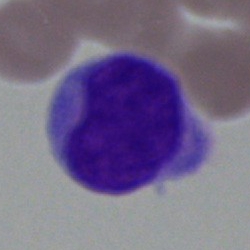Morphology → blast.